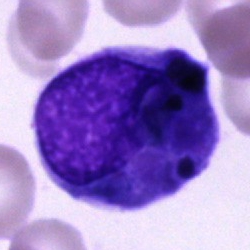

An unidentifiable cell.